250×250. Bone marrow smear. Single-cell crop
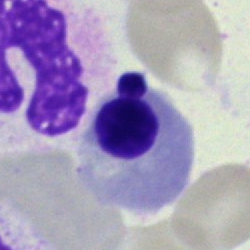
{"cell_type": "nucleated red cell"}